250 by 250 pixels; bone marrow aspirate smear:
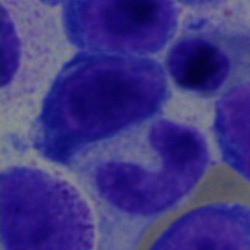Morphology → neutrophil (band).